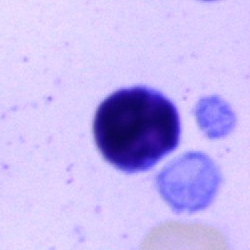
Specimen: bone marrow smear.
Classification: lymphocyte.